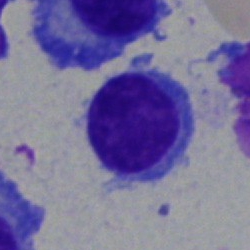Cell = lymphocyte.